Bone marrow aspirate smear — 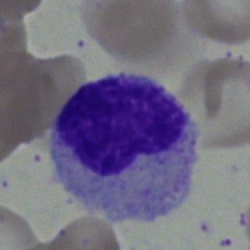
Specimen: bone marrow aspirate smear.
Cell type: metamyelocyte.
Lineage: myeloid.